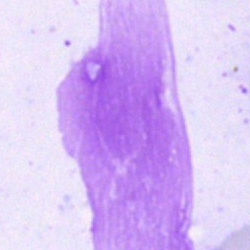Impression — artifact.